Peripheral blood smear: 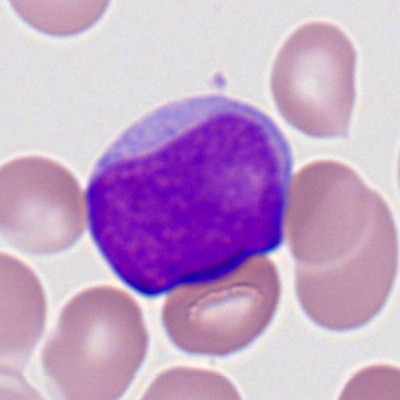

Morphological class = myeloid blast.